Bone marrow aspirate smear: 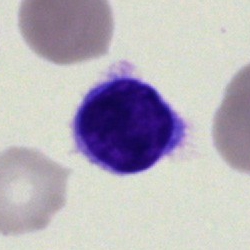
{"cell_type": "lymphocyte"}